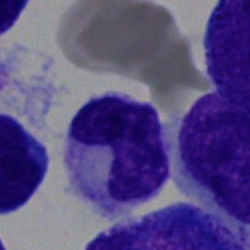Morphology → neutrophil (band).